Bone marrow smear; cropped around one cell: 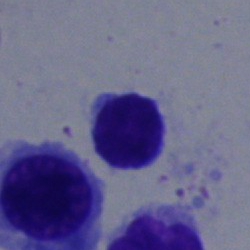

Specimen: bone marrow smear.
Classification: lymphocyte.
Lineage: lymphoid.